Peripheral blood smear; May Grünwald-Giemsa stain
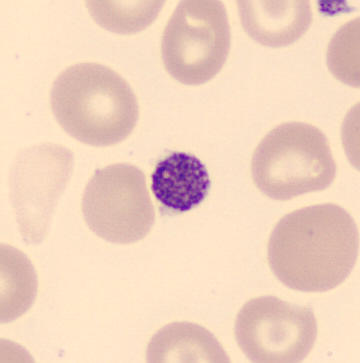Identified as a platelet.